Bone marrow smear — 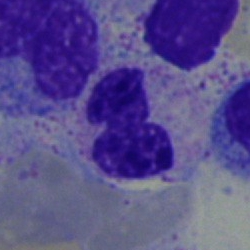 The classification is band neutrophil.